Bone marrow smear
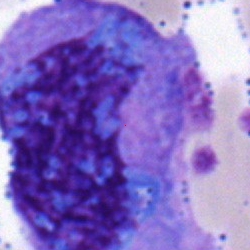 Showing a myelocyte.